MGG-stained; bone marrow aspirate smear — 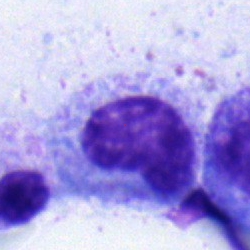Morphology — metamyelocyte.